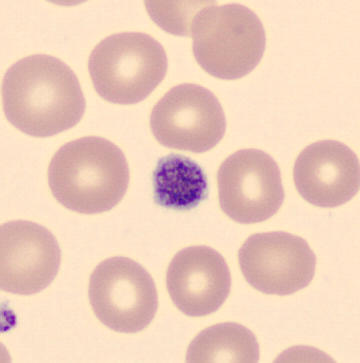

Platelet.

Peripheral blood smear · MGG stain.